Bone marrow smear — 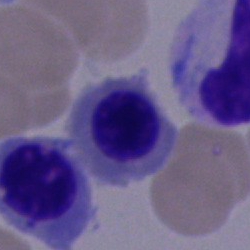

Morphology consistent with a nucleated red blood cell.